Cropped around one cell; bone marrow smear; MGG-stained
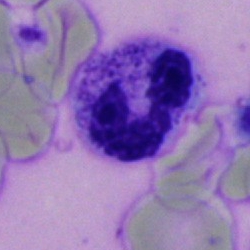
Cell at the center identified as a neutrophil (segmented).